Bone marrow aspirate smear · May-Grünwald-Giemsa/Pappenheim stain: 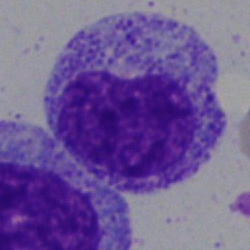Specimen: bone marrow smear.
Morphological class: metamyelocyte.